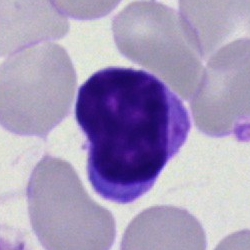

Q: What cell is this?
A: Lymphocyte.